40× oil immersion · bone marrow aspirate smear · cropped around one cell: 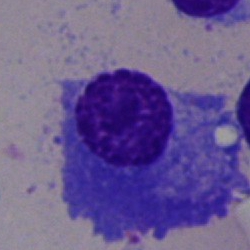 Showing a plasma cell.